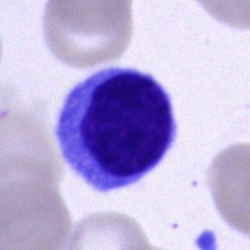

Showing a lymphocyte.